Bone marrow aspirate smear — 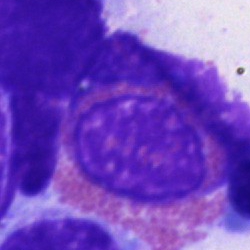An eosinophil.